Bone marrow aspirate smear: 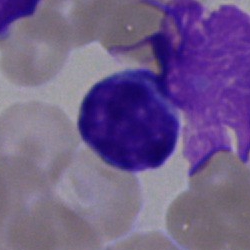Cell: lymphocyte.